Bone marrow aspirate smear.
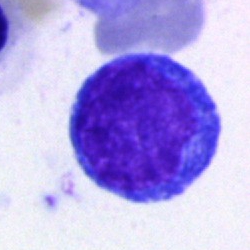 Morphology consistent with a lymphocyte.